Bone marrow aspirate smear. 250 by 250 pixels. Cell of interest centered in the field — 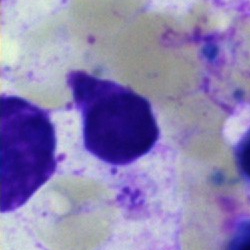
Q: What is shown here?
A: Artefact.